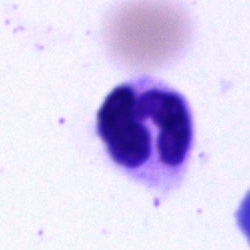
Single-cell crop from a bone marrow smear: segmented neutrophil.